Pappenheim-stained · bone marrow aspirate smear — 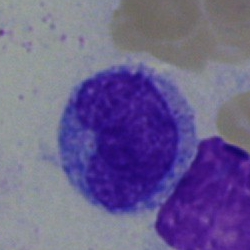 Monocyte.